100× oil immersion. Peripheral blood film. Cell of interest centered in the field.
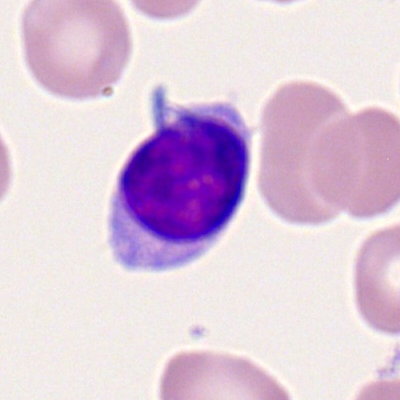

Q: What is the morphological classification of this cell?
A: A lymphocyte.